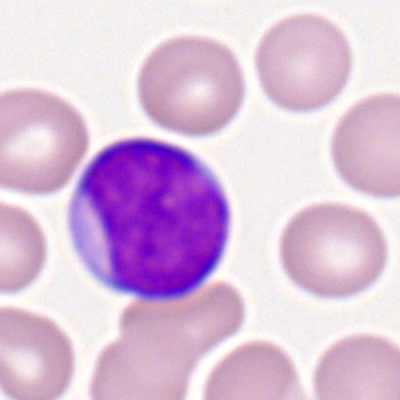 Morphological class — myeloblast.